Cell of interest centered in the field. May-Grünwald-Giemsa/Pappenheim stain. Bone marrow smear:
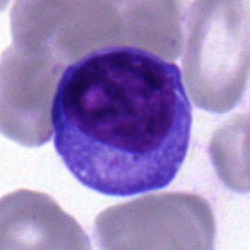Q: What is shown here?
A: A plasmacyte.